Field centered on one cell · bone marrow aspirate smear — 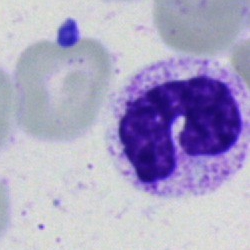

Cell at the center identified as a band-form neutrophil.